Bone marrow aspirate smear · MGG-stained — 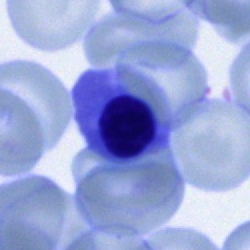
Nucleated red blood cell.